Bone marrow aspirate smear — 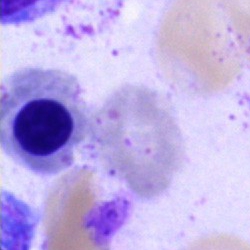
Showing a nucleated red cell.